Bone marrow aspirate smear:
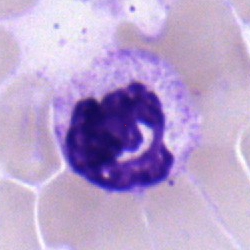Morphology → polymorphonuclear neutrophil.